Bone marrow smear
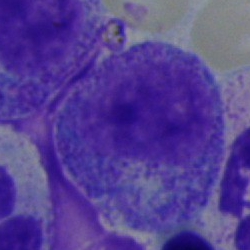
Classification: promyelocyte.